Bone marrow aspirate smear: 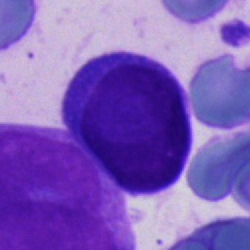Specimen: bone marrow smear.
Morphological class: blast.